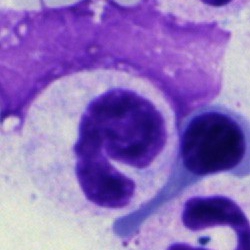 Q: What is shown here?
A: A polymorphonuclear neutrophil.